Peripheral blood film
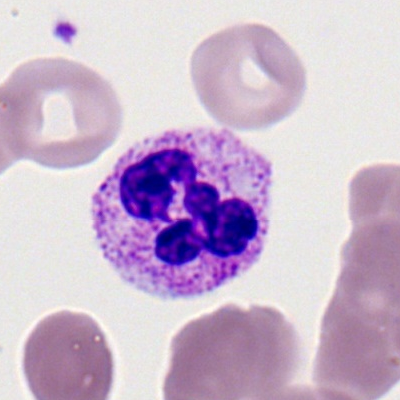Showing a segmented neutrophil.